Bone marrow aspirate smear · cell of interest centered in the field · 250×250: 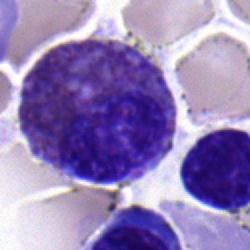
The cell shown is an eosinophilic granulocyte.